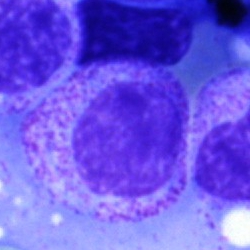

Morphology → myelocyte.